Field centered on one cell · image size 250×250 · bone marrow aspirate smear — 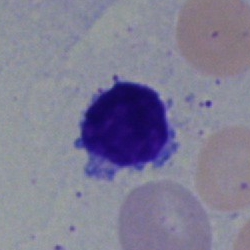The cell shown is a lymphocyte.